Peripheral blood smear
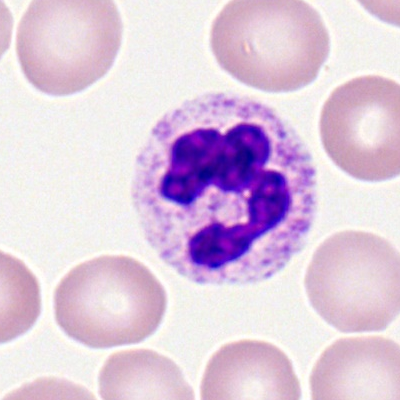 Impression — neutrophil (segmented).